Cropped around one cell. Bone marrow aspirate smear:
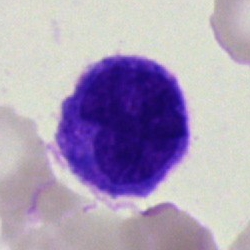Specimen: bone marrow aspirate smear.
Cell type: blast cell.